Bone marrow aspirate smear.
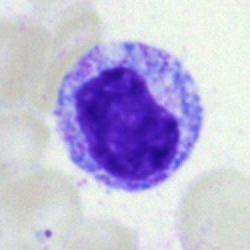
Specimen: bone marrow aspirate smear.
Morphological class: myelocyte.